Bone marrow smear: 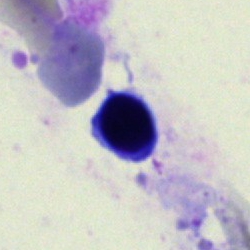 Classification: artefact.